Bone marrow aspirate smear
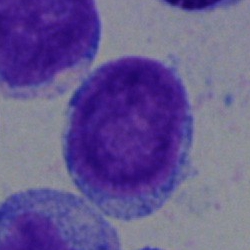
This is a blast cell.